Bone marrow aspirate smear
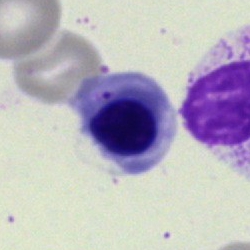
Erythroblast.